Peripheral blood smear. 400 by 400 pixels — 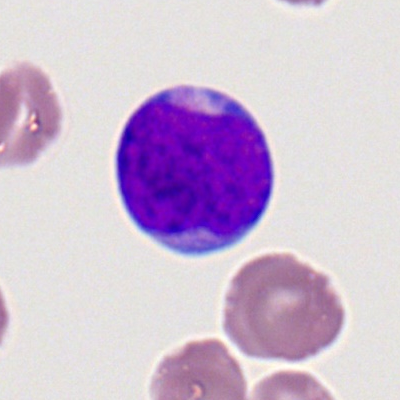
Q: What cell is this?
A: This is a myeloblast.